Automated cell imaging (CellaVision DM96); 360×363; peripheral blood film: 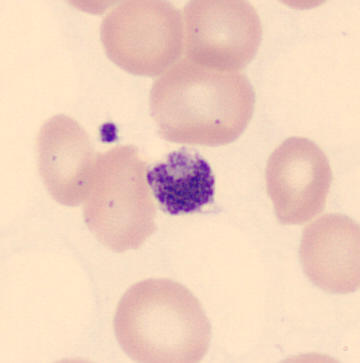 {"cell_type": "platelet (thrombocyte)"}